Bone marrow aspirate smear. Single-cell crop. 250 by 250 pixels.
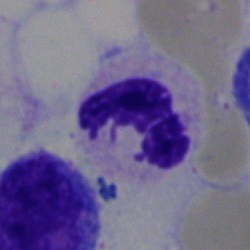

Morphology → segmented neutrophil.